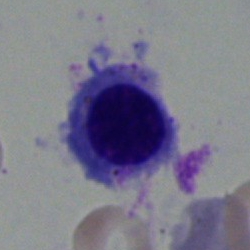

Q: Which cell type is shown here?
A: It is an erythroblast.